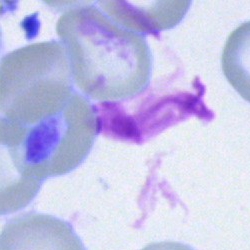Impression — artifact.